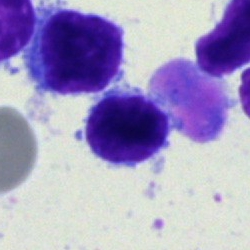Lymphocyte.